Bone marrow smear · Pappenheim-stained: 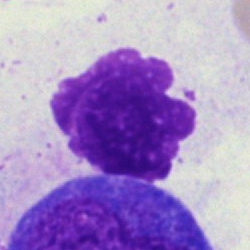Specimen: bone marrow aspirate smear.
Cell type: artefact.